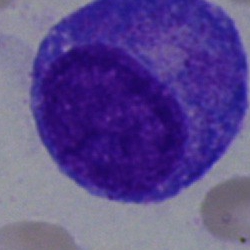

Q: What type of cell is this?
A: A promyelocyte.